Brightfield, 40× oil-immersion objective · bone marrow smear: 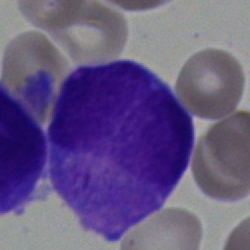

Cell = blast.